Bone marrow smear:
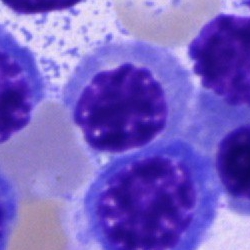

Morphology consistent with a nucleated red blood cell.